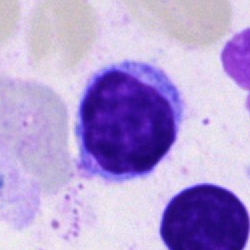 A lymphocyte.